Bone marrow aspirate smear; MGG-stained.
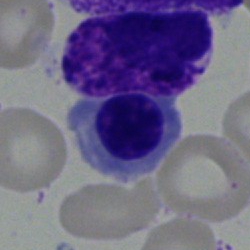 Morphology consistent with a nucleated red cell.